Bone marrow smear · MGG-stained: 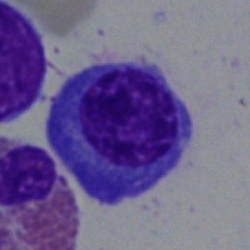 Plasmacyte.